Bone marrow smear — 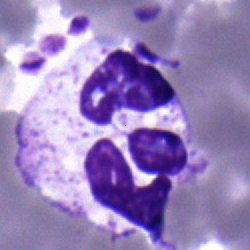
Morphology — neutrophil (segmented).